Bone marrow aspirate smear:
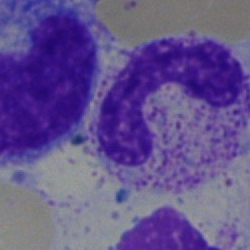
Cell — band neutrophil.